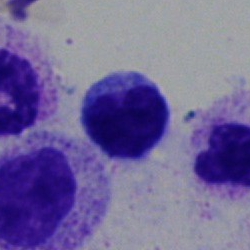 The morphological class is lymphocyte.